Cropped around one cell. Bone marrow smear — 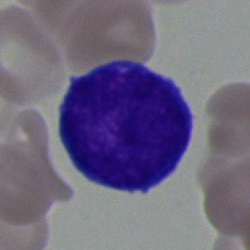

This is a blast.